Bone marrow aspirate smear; 40× oil immersion.
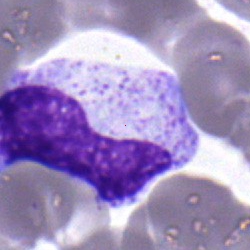

The cell shown is a band neutrophil.